Bone marrow smear: 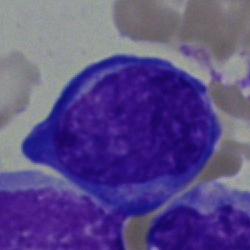

Q: Identify the cell.
A: This is a blast cell.